Bone marrow aspirate smear
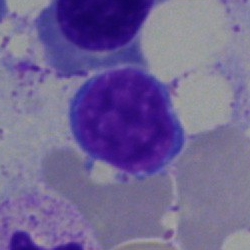

Specimen: bone marrow aspirate smear.
Morphological class: lymphocyte.
Lineage: lymphoid.